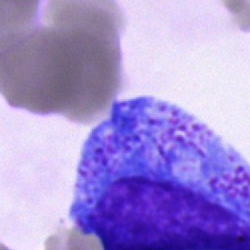Showing a progranulocyte.